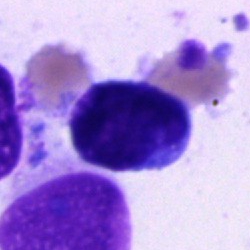Morphology consistent with an unidentifiable cell.